Bone marrow aspirate smear · May-Grünwald-Giemsa/Pappenheim stain · 250×250 px — 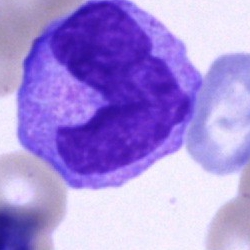
The cell shown is a monocyte.